Bone marrow smear: 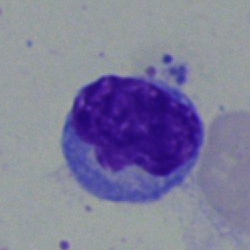Q: Which cell type is shown here?
A: A lymphocyte.